Bone marrow aspirate smear.
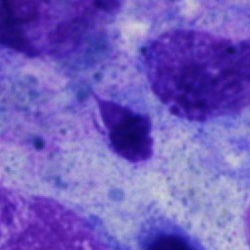Q: What is shown here?
A: It is an artifact.